Bone marrow aspirate smear.
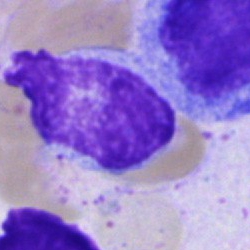The cell shown is an artefact.